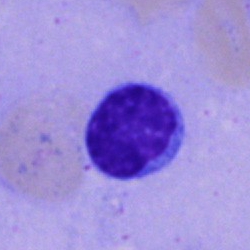The classification is lymphocyte.